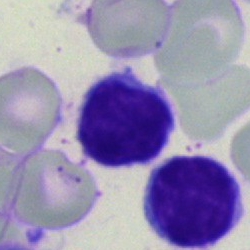
Morphological class — lymphocyte.